Bone marrow aspirate smear. Image size 250×250 — 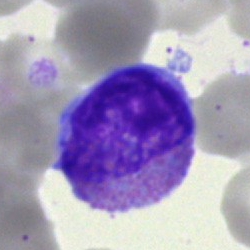

Specimen: bone marrow aspirate smear.
Morphological class: eosinophilic granulocyte.